Bone marrow aspirate smear · brightfield microscopy, 40× oil immersion:
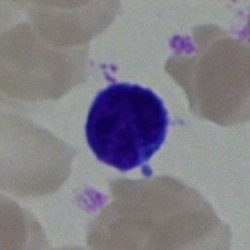Impression — lymphocyte.